Image size 250×250. Bone marrow aspirate smear. Brightfield microscopy, 40× oil immersion: 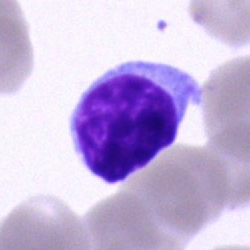 Cell at the center identified as a lymphocyte.